Bone marrow aspirate smear; May-Grünwald-Giemsa/Pappenheim stain.
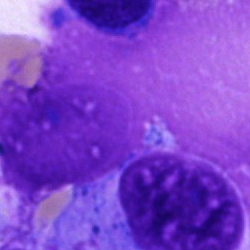

The cell is artefact.